Bone marrow aspirate smear · 40× oil immersion: 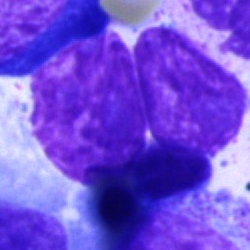
Morphology — artefact.